40× oil immersion. 250 by 250 pixels. Bone marrow smear:
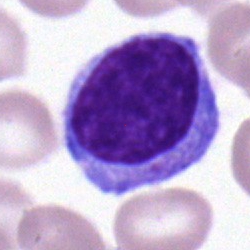 Cell at the center identified as a lymphocyte.